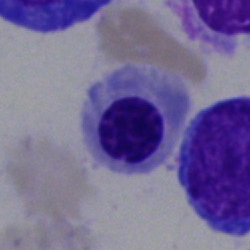Bone marrow aspirate smear, cell at the center — nucleated red blood cell.